Image size 250×250. Bone marrow smear
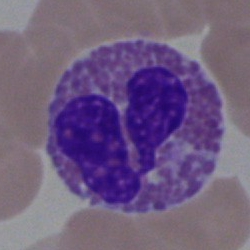
Classification: eosinophilic granulocyte.